Bone marrow aspirate smear. 250 by 250 pixels: 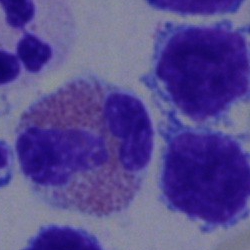 Eosinophilic granulocyte.